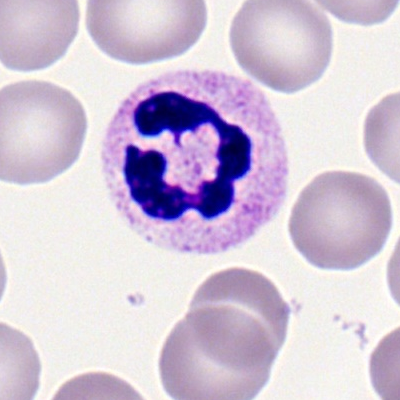
Morphology — segmented neutrophil.